Bone marrow smear · 250×250:
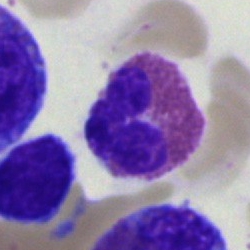
Morphological class = eosinophil.